Bone marrow aspirate smear · field centered on one cell:
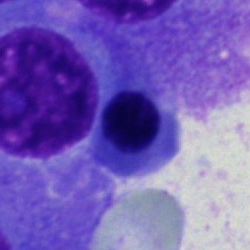
Q: Identify the cell.
A: Nucleated red blood cell.